Bone marrow smear:
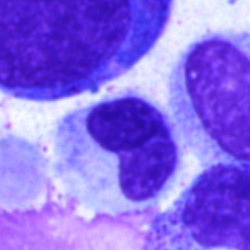
Cell at the center identified as a metamyelocyte.